Bone marrow smear:
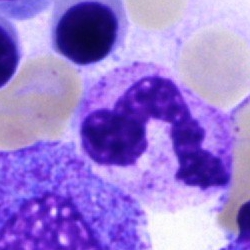 Q: What cell is this?
A: It is a neutrophil (segmented).